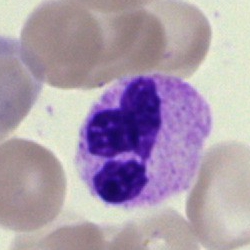 Q: What type of cell is this?
A: It is a neutrophil (segmented).